May-Grünwald-Giemsa/Pappenheim stain · bone marrow smear:
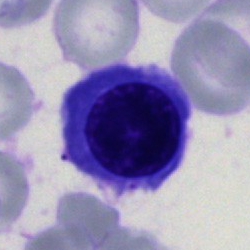
Specimen: bone marrow smear.
Cell: nucleated red cell.